Bone marrow aspirate smear:
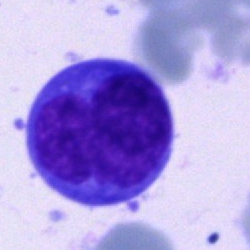 Specimen: bone marrow smear.
Cell: blast cell.